Bone marrow aspirate smear. 40× oil immersion. Image size 250×250:
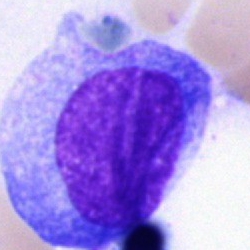 Specimen: bone marrow smear.
Cell type: blast.